Bone marrow aspirate smear · MGG-stained.
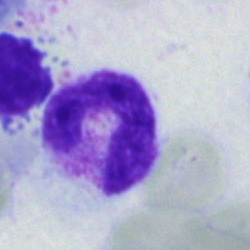 Cell at the center identified as a neutrophil (segmented).